Field centered on one cell · bone marrow aspirate smear — 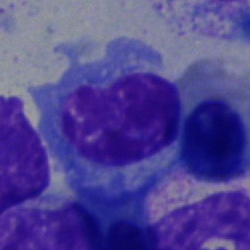 This is a plasmacyte.